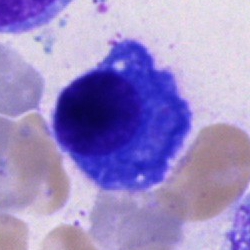

Showing a plasmacyte.